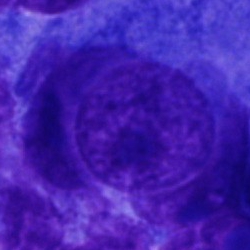
Classification — other cell.